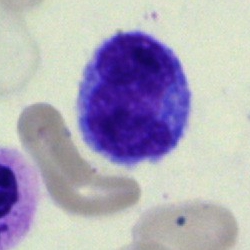 Cell type — monocyte.